Bone marrow smear:
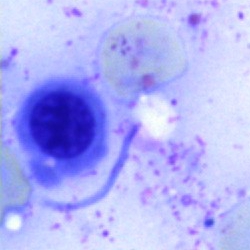
The cell is normoblast.